Bone marrow smear. May-Grünwald-Giemsa/Pappenheim stain. 250×250 px: 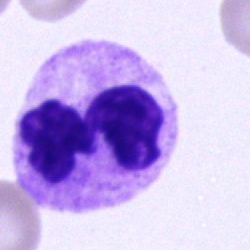
Showing a segmented neutrophil.